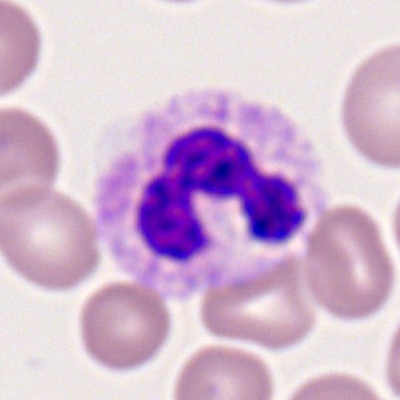 Morphology — neutrophil (segmented).